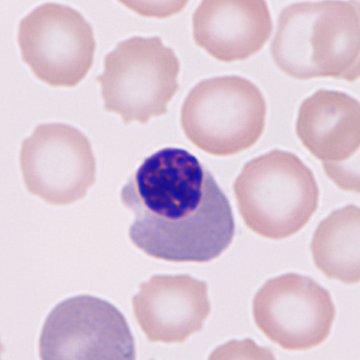Morphology → nucleated red blood cell.

Peripheral blood film; cropped around one cell; 360×360.